Bone marrow smear:
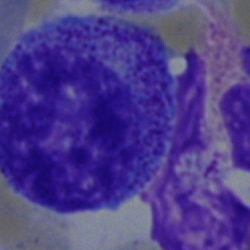Specimen: bone marrow aspirate smear.
Cell: promyelocyte.